Field centered on one cell; bone marrow aspirate smear
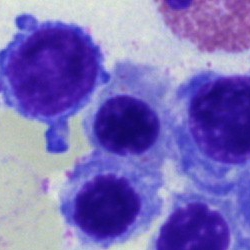
Classification — normoblast.